Bone marrow smear — 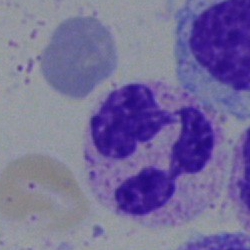Impression — segmented neutrophil.